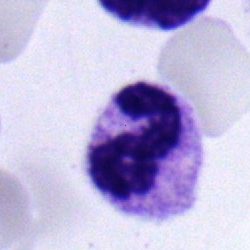

The cell shown is a polymorphonuclear neutrophil.